Image size 250×250 · bone marrow aspirate smear
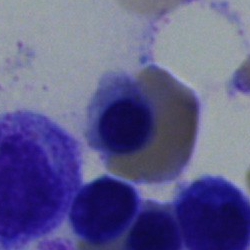
Specimen: bone marrow aspirate smear.
Classification: erythroblast.
Lineage: erythroid.